40× oil immersion. Bone marrow aspirate smear:
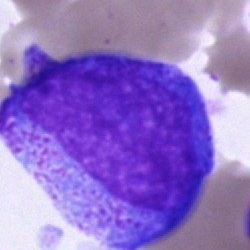 The morphological class is promyelocyte.